Bone marrow aspirate smear. Image size 250×250: 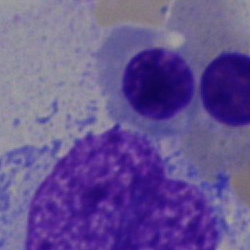
Impression — nucleated red blood cell.